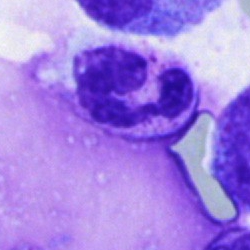The classification is segmented neutrophil.